Cell of interest centered in the field; bone marrow aspirate smear.
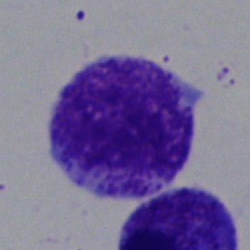

The morphological class is myelocyte.